Bone marrow smear. 250×250 — 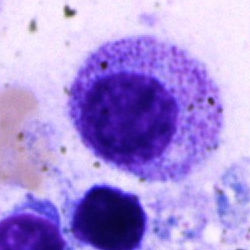
A myelocyte.